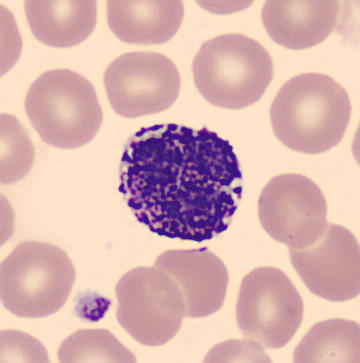Basophil. Image: Single-cell crop; peripheral blood film; imaged on a CellaVision DM96 analyser.